Pappenheim-stained · bone marrow smear
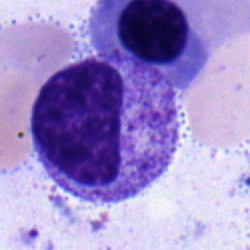{"cell_type": "myelocyte", "lineage": "myeloid"}